Bone marrow smear
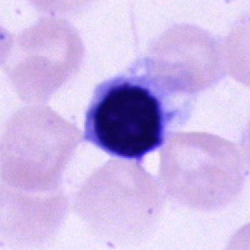 Specimen: bone marrow aspirate smear.
Classification: unidentifiable cell.